40× oil immersion; cell of interest centered in the field; bone marrow aspirate smear.
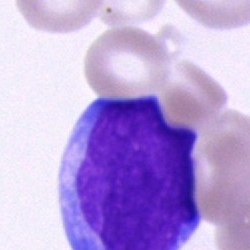

Impression — blast.